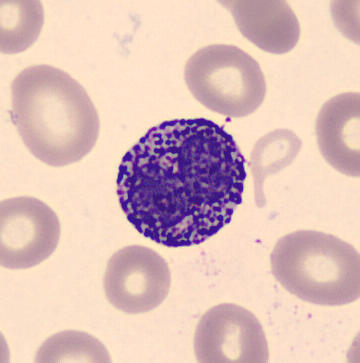{"cell_type": "basophil"}

Acquisition: Peripheral blood film.